Single-cell crop. Peripheral blood smear. Romanowsky stain:
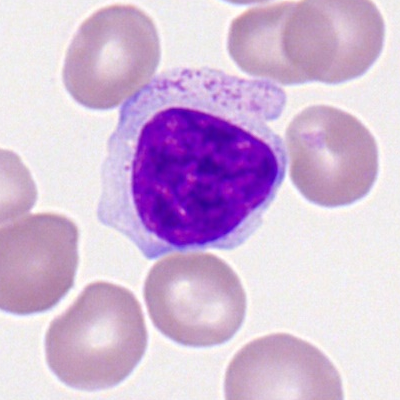Morphological class: lymphocyte.